Bone marrow aspirate smear. Brightfield, 40× oil-immersion objective:
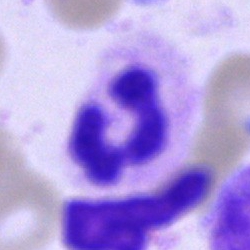 Morphology → neutrophil (segmented).